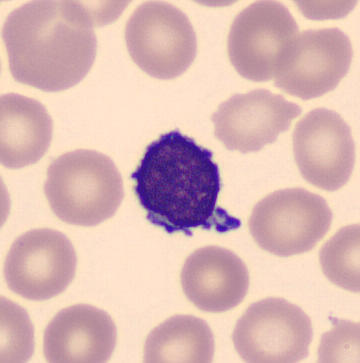 Preparation: CellaVision DM96 · peripheral blood smear. The cell shown is a lymphocyte.